Bone marrow aspirate smear: 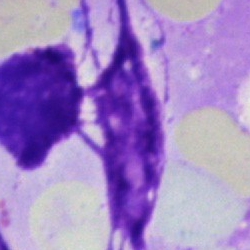
Morphology → artefact.